250 by 250 pixels. Bone marrow smear — 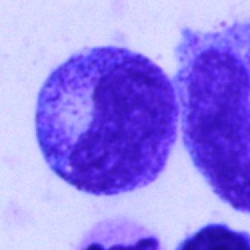 Q: What cell is this?
A: A metamyelocyte.